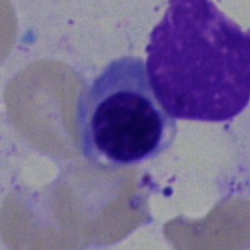 {"cell_type": "nucleated red blood cell", "lineage": "erythroid"}